Single-cell crop · bone marrow aspirate smear:
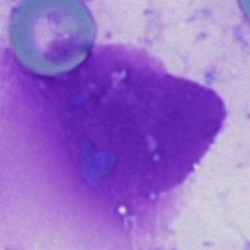Q: What is shown here?
A: This is an artefact.